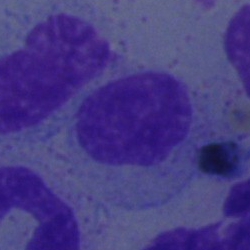

A myelocyte on a bone marrow smear.